Bone marrow aspirate smear.
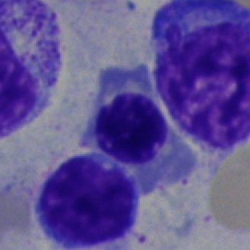

Nucleated red cell.